Bone marrow aspirate smear
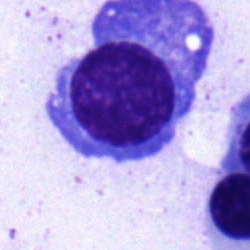

{"cell_type": "plasmacyte"}